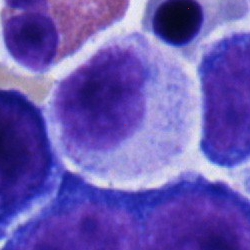Q: Identify the cell.
A: It is a myelocyte.